Bone marrow smear: 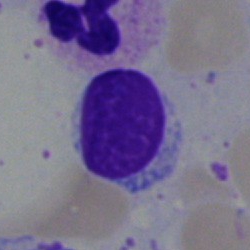
Specimen: bone marrow aspirate smear.
Cell type: lymphocyte.